CellaVision DM96; peripheral blood smear:
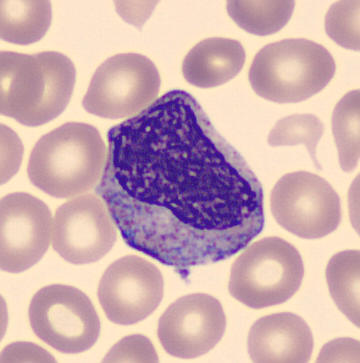 Q: What is shown here?
A: Myelocyte.